Brightfield, 40× oil-immersion objective · bone marrow smear · cropped around one cell.
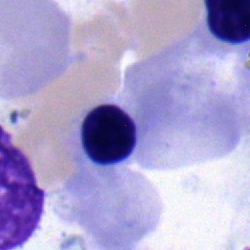
Q: What cell is this?
A: A nucleated red cell.